Bone marrow smear. Field centered on one cell — 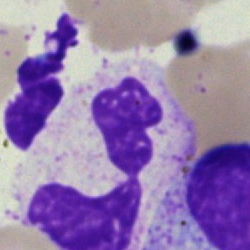
Morphology consistent with a segmented neutrophil.